250×250; bone marrow aspirate smear:
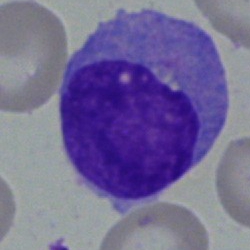 Cell — monocyte.